40× objective, oil immersion. Pappenheim-stained. Bone marrow aspirate smear.
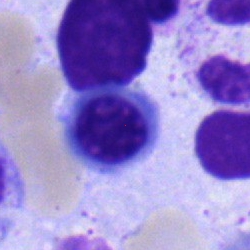
Normoblast.